Bone marrow smear: 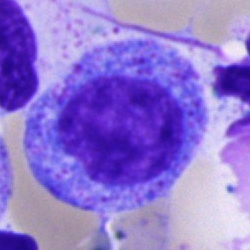 Progranulocyte.